Bone marrow smear:
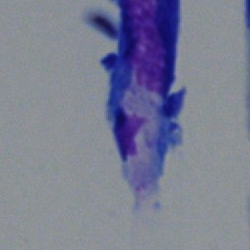
Artifact.